Bone marrow aspirate smear
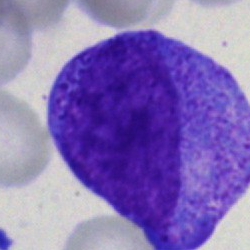

Specimen: bone marrow smear.
Morphological class: promyelocyte.
Lineage: myeloid.